Bone marrow aspirate smear — 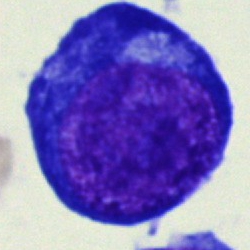
Morphology consistent with a proerythroblast.